Bone marrow smear · MGG-stained
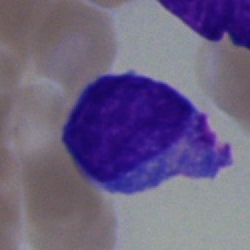
Impression → blast.